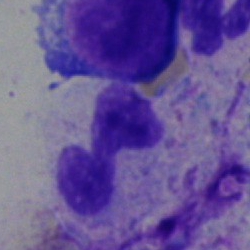

Specimen: bone marrow smear.
Classification: neutrophil (segmented).